Bone marrow aspirate smear.
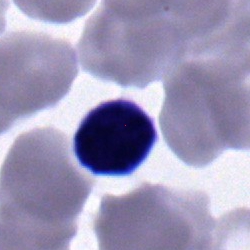A lymphocyte.